Single-cell crop. Bone marrow aspirate smear. Brightfield, 40× oil-immersion objective — 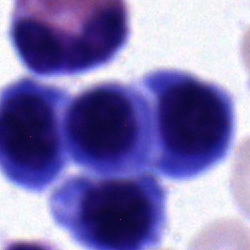 A normoblast.